Bone marrow smear:
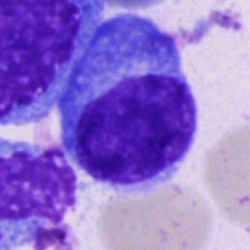
This is a plasma cell.